250×250 px. Bone marrow smear.
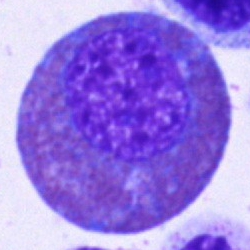
Q: Which cell type is shown here?
A: It is an eosinophil.